Bone marrow smear.
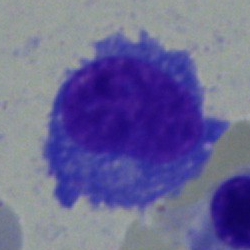Morphology — plasma cell.